Bone marrow aspirate smear · 250 by 250 pixels
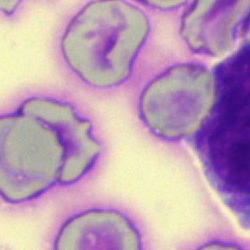

Showing an artefact.